Peripheral blood film — 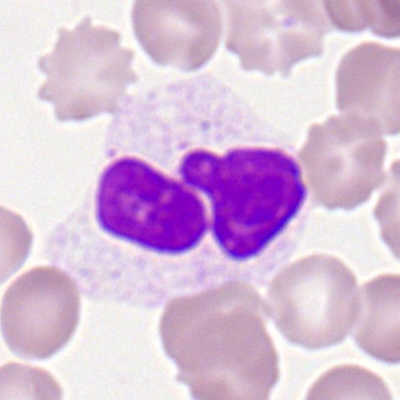 This is a polymorphonuclear neutrophil.